Bone marrow smear; brightfield, 40× oil-immersion objective.
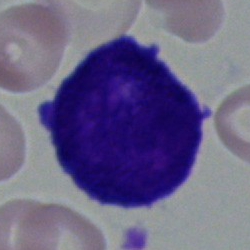Showing a blast cell.